250×250; single-cell crop; bone marrow aspirate smear — 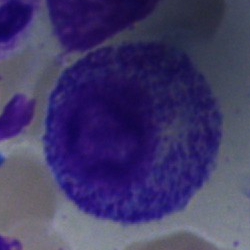
Specimen: bone marrow smear.
Morphological class: promyelocyte.
Lineage: myeloid.